Field centered on one cell. Bone marrow aspirate smear
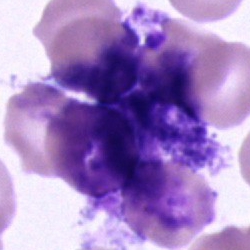
Morphology consistent with an artefact.